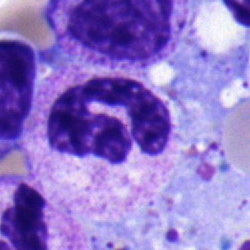 Cell at the center identified as a segmented neutrophil.